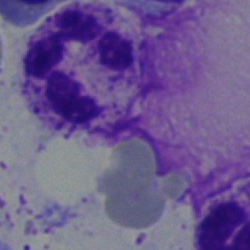The cell shown is a neutrophil (segmented).